Peripheral blood smear.
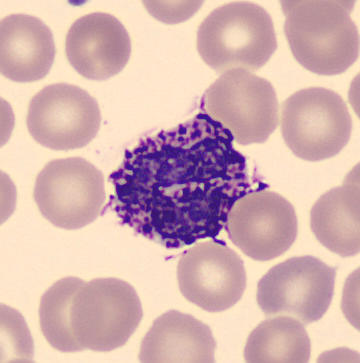 Classification = basophil.